Bone marrow smear
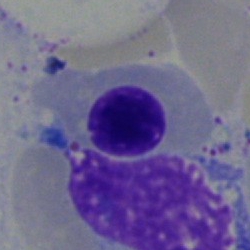
Specimen: bone marrow smear.
Morphological class: erythroblast.
Lineage: erythroid.